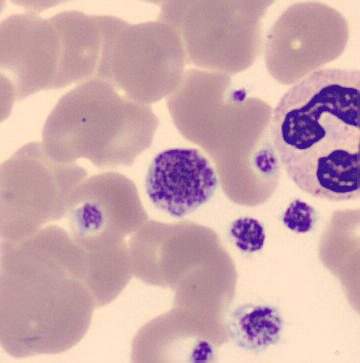

Q: What is this?
A: A thrombocyte.